Brightfield microscopy, 40× oil immersion. Bone marrow smear. Cell of interest centered in the field — 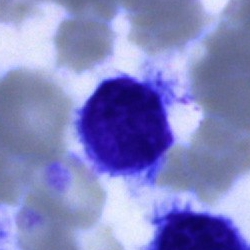 Classification: lymphocyte.